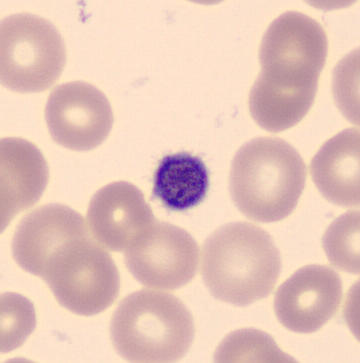Cell type = thrombocyte.